Bone marrow aspirate smear: 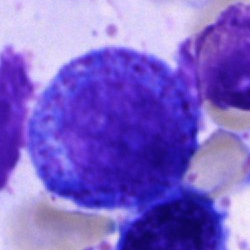Specimen: bone marrow aspirate smear.
Cell: progranulocyte.